250 by 250 pixels. Bone marrow aspirate smear
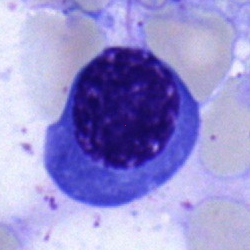Erythroblast.